Bone marrow aspirate smear
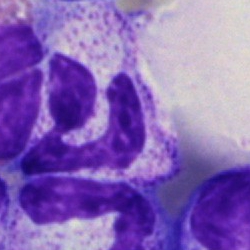

Morphology consistent with a neutrophil (segmented).